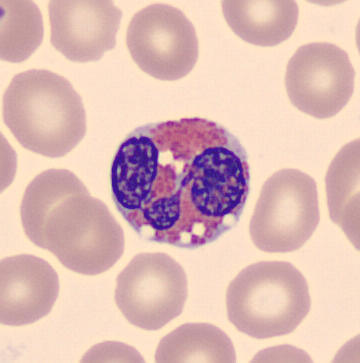Identified as an eosinophilic granulocyte.